250 by 250 pixels · bone marrow smear — 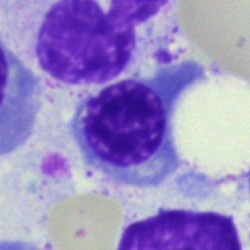
Nucleated red blood cell.